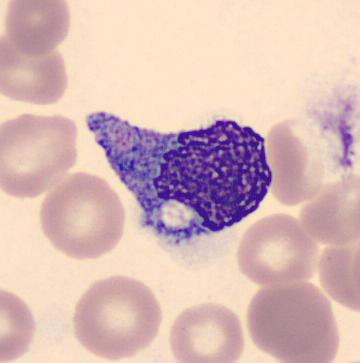
Showing a monocyte.
Image: Peripheral blood film; cropped around one cell.